Bone marrow aspirate smear:
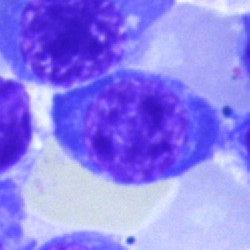

Morphology → normoblast.